Image size 250×250 · bone marrow aspirate smear: 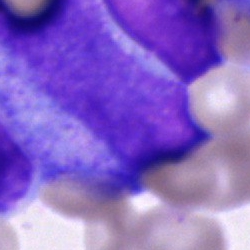
Q: What is shown here?
A: Progranulocyte.